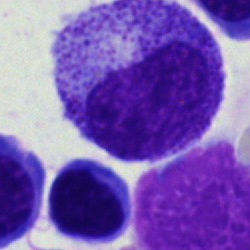

Morphology — progranulocyte.